Bone marrow smear.
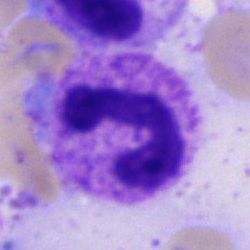

Morphological class = polymorphonuclear neutrophil.